Bone marrow smear.
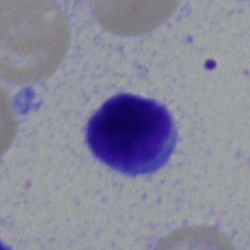

Q: Identify the cell.
A: It is a lymphocyte.